Bone marrow smear — 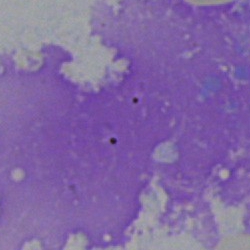 {"cell_type": "artifact"}